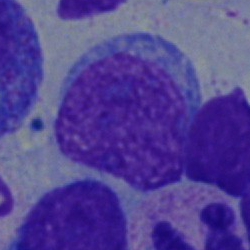 Q: What type of cell is this?
A: This is a blast cell.